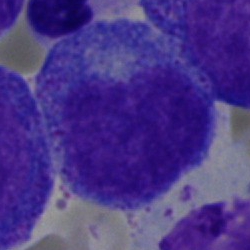Bone marrow aspirate smear, cell at the center — promyelocyte.